40× oil immersion; image size 250×250; bone marrow smear — 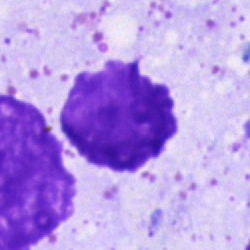

Q: What is shown here?
A: This is an artifact.